MGG-stained; bone marrow smear; image size 250×250 — 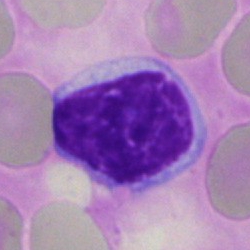
Q: What cell is this?
A: This is a lymphocyte.